Peripheral blood film. MGG-stained — 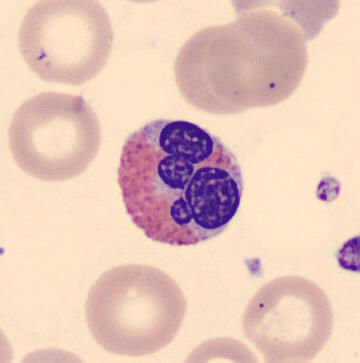Cell type — eosinophilic granulocyte.